Bone marrow smear; May-Grünwald-Giemsa stain; 40× oil immersion:
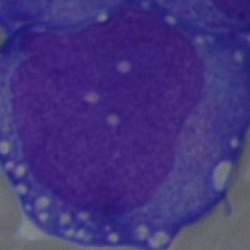
{"cell_type": "progranulocyte", "lineage": "myeloid"}